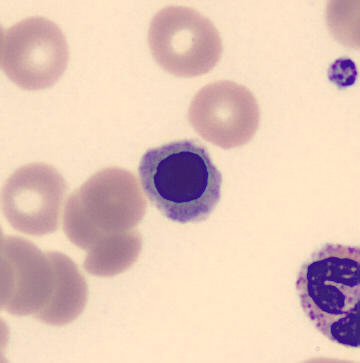

Peripheral blood smear showing a nucleated red blood cell.